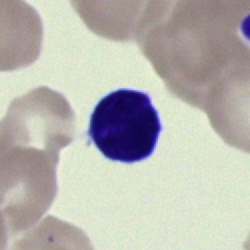

Specimen: bone marrow smear.
Classification: lymphocyte.